40× oil immersion; bone marrow aspirate smear
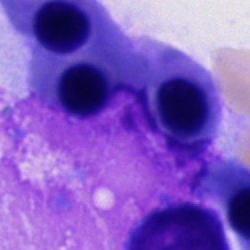Cell: nucleated red blood cell.